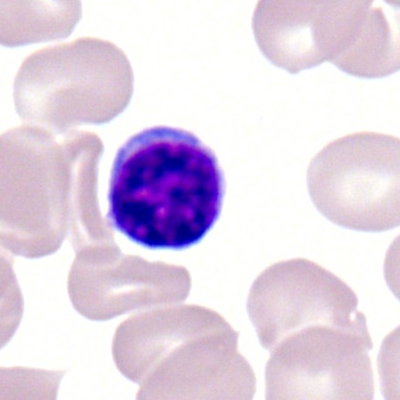

Cell: typical lymphocyte.